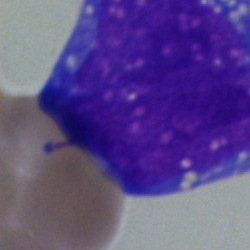Specimen: bone marrow aspirate smear.
Morphological class: blast.